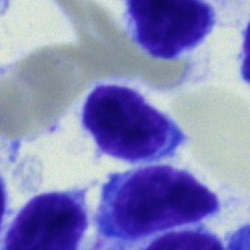
Morphological class = lymphocyte.